Peripheral blood film:
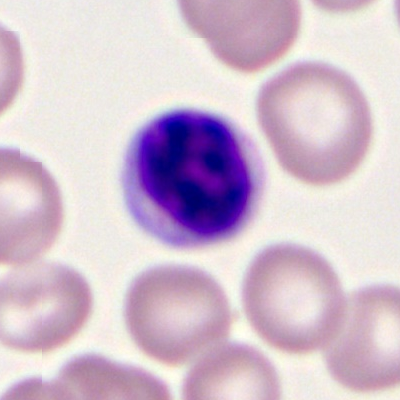
Cell type — typical lymphocyte.